Bone marrow smear: 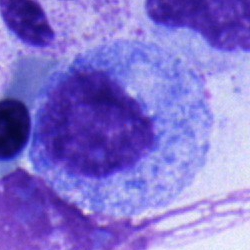
{"cell_type": "progranulocyte"}